Single-cell crop · bone marrow aspirate smear · May-Grünwald-Giemsa/Pappenheim stain — 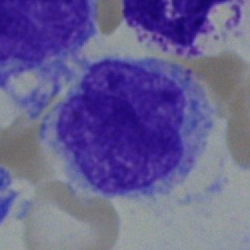Morphology → monocyte.